Bone marrow smear.
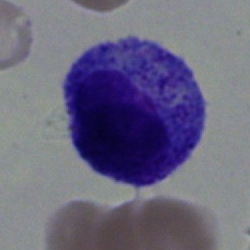Q: Which cell type is shown here?
A: This is a myelocyte.